Peripheral blood film
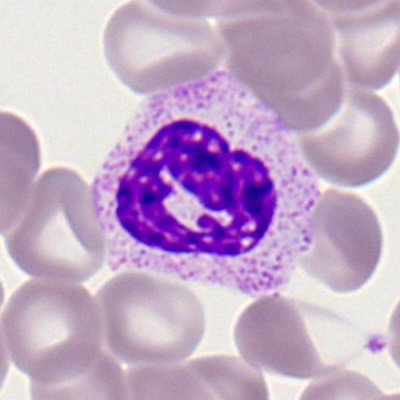Specimen: peripheral blood smear.
Cell: neutrophil (segmented).